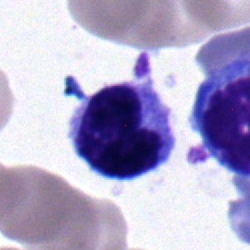Specimen: bone marrow smear.
Cell: lymphocyte.
Lineage: lymphoid.